Peripheral blood film:
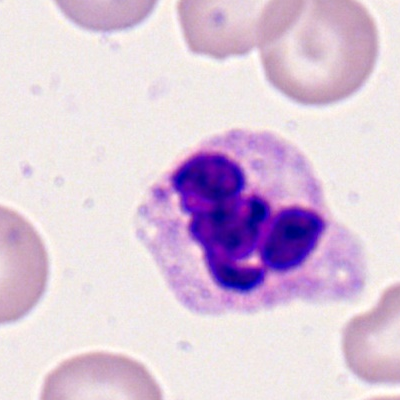 The cell is neutrophil (segmented).